Peripheral blood smear — 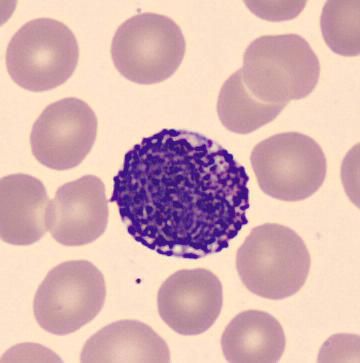

{"cell_type": "basophil", "lineage": "myeloid"}